Bone marrow smear. 250×250 px.
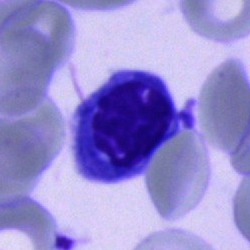 Specimen: bone marrow aspirate smear.
Cell type: nucleated red blood cell.
Lineage: erythroid.